Bone marrow smear
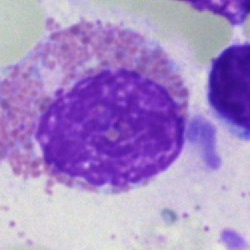Cell type: eosinophilic granulocyte.